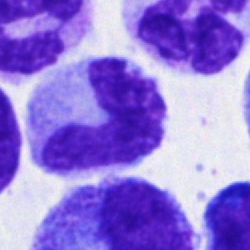 Single-cell crop from a bone marrow smear: band neutrophil.